May-Grünwald-Giemsa stain. Bone marrow aspirate smear: 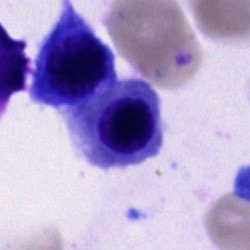

Cell type: normoblast.